Bone marrow smear. Image size 250×250: 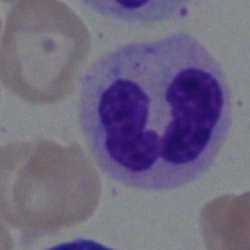 Specimen: bone marrow aspirate smear.
Classification: segmented neutrophil.
Lineage: myeloid.